Bone marrow aspirate smear:
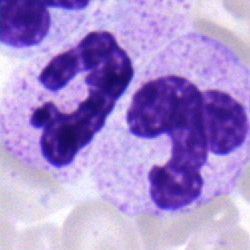The classification is segmented neutrophil.